Cell of interest centered in the field; bone marrow smear; 250×250 px: 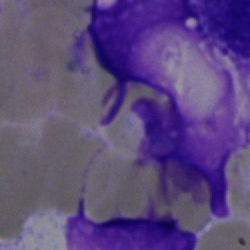This is an artefact.